Bone marrow smear.
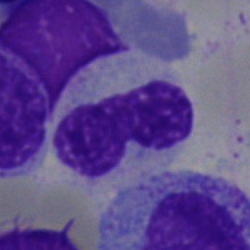Q: Which cell type is shown here?
A: A neutrophil (band).